Bone marrow aspirate smear · cropped around one cell: 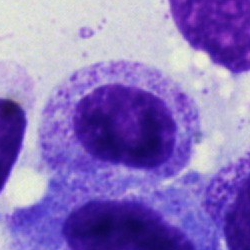 Specimen: bone marrow smear.
Cell: myelocyte.